Bone marrow aspirate smear · brightfield microscopy, 40× oil immersion: 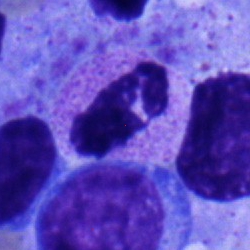

Morphology — neutrophil (segmented).